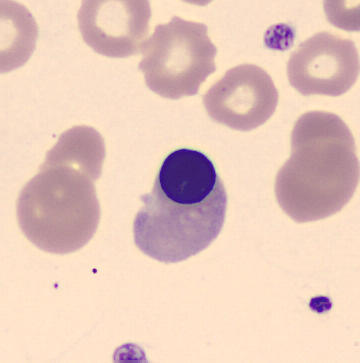 Q: What is shown here?
A: It is a nucleated red blood cell.